Peripheral blood film · MGG stain.
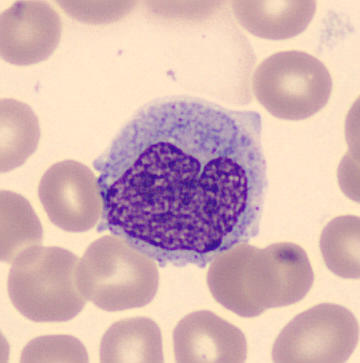

Q: Identify the cell.
A: A monocyte.